40× oil immersion · bone marrow aspirate smear — 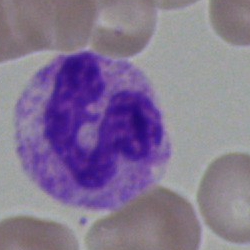

Cell at the center identified as a segmented neutrophil.